40× oil immersion; bone marrow aspirate smear.
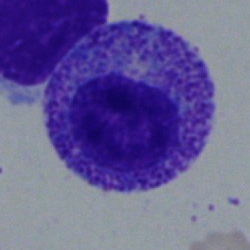

Classification = myelocyte.